Bone marrow aspirate smear · 250×250 px · cropped around one cell: 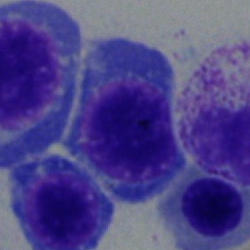Q: Which cell type is shown here?
A: Nucleated red cell.